100× objective, oil immersion · peripheral blood film.
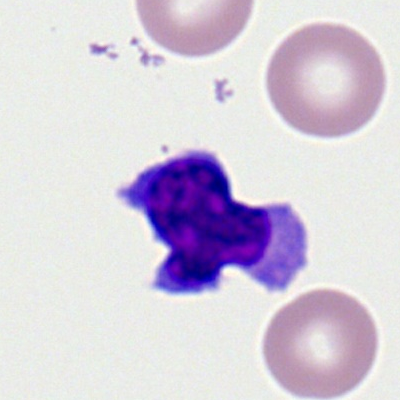
Morphological class = lymphocyte.